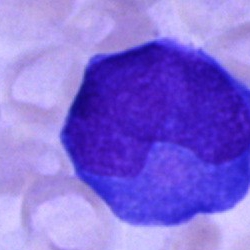Q: What is the morphological classification of this cell?
A: It is a blast cell.